Bone marrow smear · 40× objective, oil immersion:
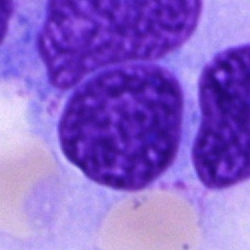

Impression — artifact.